Cropped around one cell · bone marrow aspirate smear:
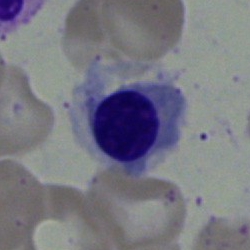

Q: What type of cell is this?
A: It is a nucleated red blood cell.